Peripheral blood smear — 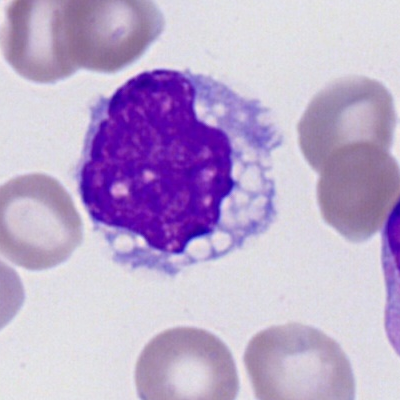Showing a monocyte.